Brightfield, 40× oil-immersion objective. Bone marrow aspirate smear.
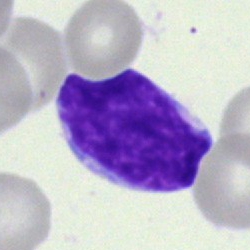Q: Which cell type is shown here?
A: Blast cell.